Bone marrow aspirate smear:
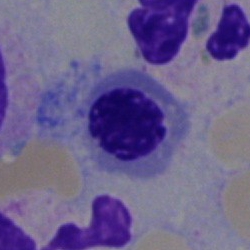{"cell_type": "nucleated red cell"}